40× oil immersion. Field centered on one cell. Bone marrow smear: 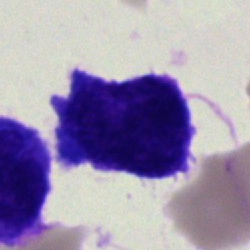 Showing a blast cell.